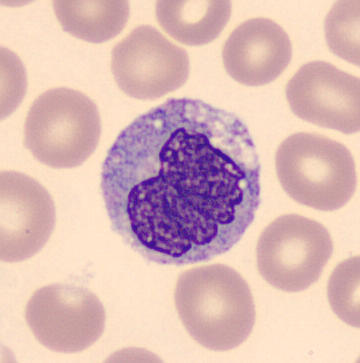 Identified as a monocyte.
Peripheral blood film.